Bone marrow smear:
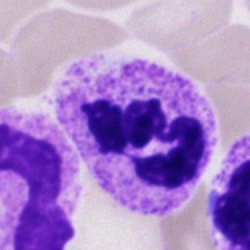

Specimen: bone marrow aspirate smear.
Classification: neutrophil (segmented).